Peripheral blood film: 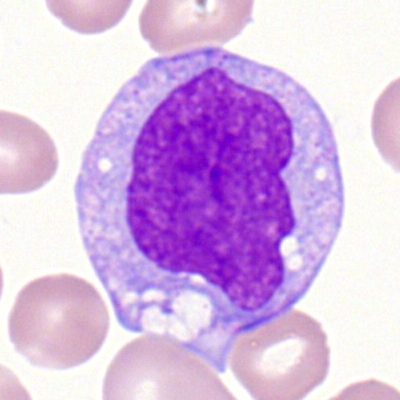

Cell type: monocyte.